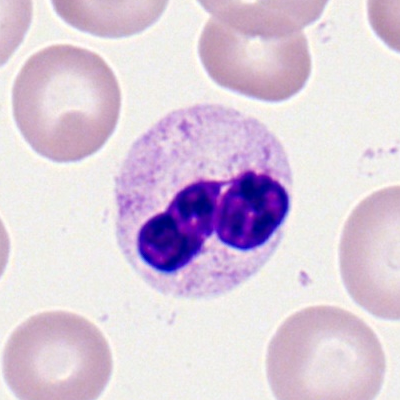

Specimen: peripheral blood film.
Cell: segmented neutrophil.
Lineage: myeloid.